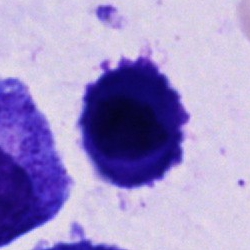An unidentifiable cell.